Single-cell crop; bone marrow smear
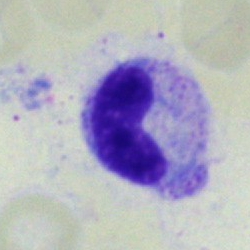
Q: What is the morphological classification of this cell?
A: Band neutrophil.